Bone marrow aspirate smear: 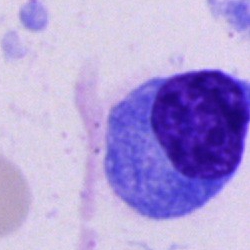
Plasmacyte.